Bone marrow smear — 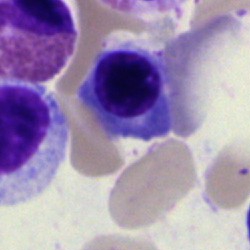
Showing an erythroblast.